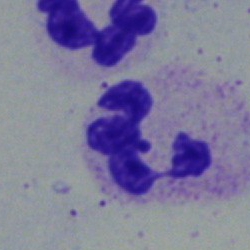

{"cell_type": "polymorphonuclear neutrophil", "lineage": "myeloid"}